Bone marrow smear:
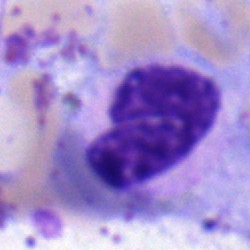
Q: What is the morphological classification of this cell?
A: It is a polymorphonuclear neutrophil.